Bone marrow aspirate smear
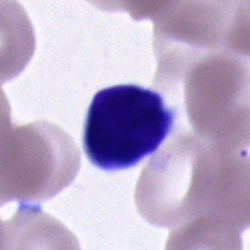
Morphology consistent with a lymphocyte.